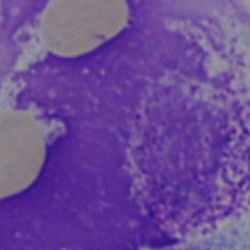
Q: What is shown here?
A: This is an artefact.